Bone marrow aspirate smear; May-Grünwald-Giemsa stain.
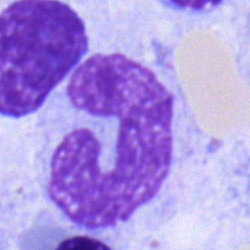 {"cell_type": "band-form neutrophil", "lineage": "myeloid"}